Bone marrow aspirate smear:
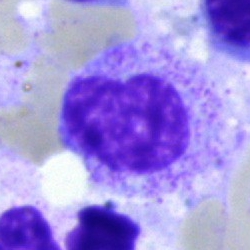Cell type = metamyelocyte.